Single-cell crop · bone marrow smear — 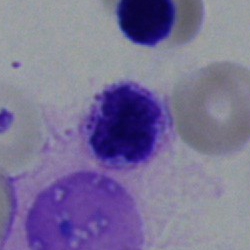Q: What cell is this?
A: It is a neutrophil (segmented).